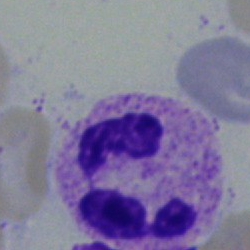

Cell type — polymorphonuclear neutrophil.